Bone marrow smear; cropped around one cell: 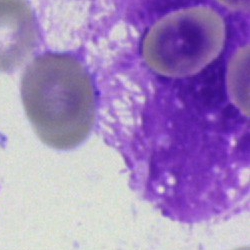

Morphological class = artifact.